Bone marrow smear
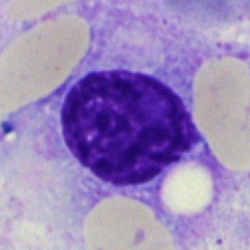
Classification: artefact.